100× objective, oil immersion · Romanowsky stain · peripheral blood film:
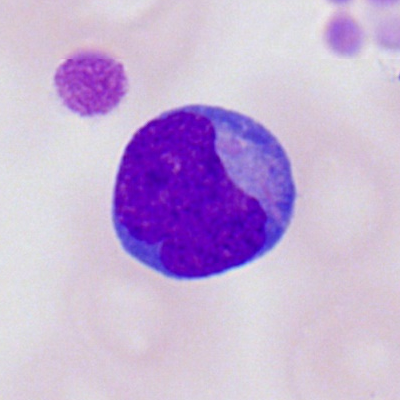Impression — myeloid blast.